Field centered on one cell; bone marrow aspirate smear — 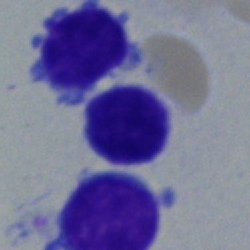
Q: What is the morphological classification of this cell?
A: Lymphocyte.